Bone marrow aspirate smear — 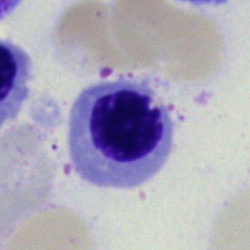
Cell at the center identified as a normoblast.